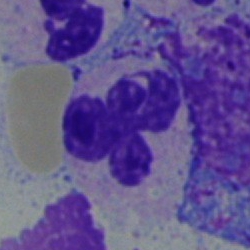 Classification — segmented neutrophil.